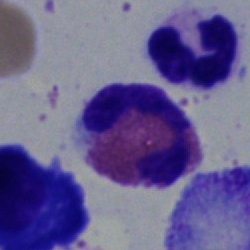Q: What is shown here?
A: An eosinophilic granulocyte.